Bone marrow aspirate smear: 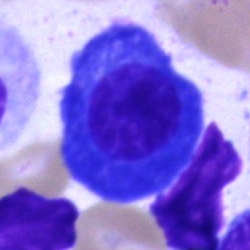
Cell = plasmacyte.